Peripheral blood film; Romanowsky stain:
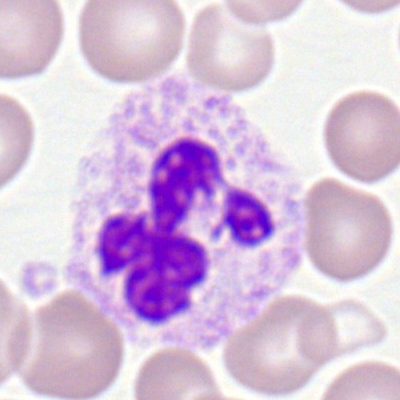
Morphological class — neutrophil (segmented).